Bone marrow aspirate smear.
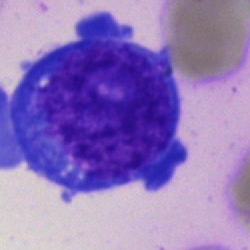 The cell type is blast cell.